Bone marrow smear
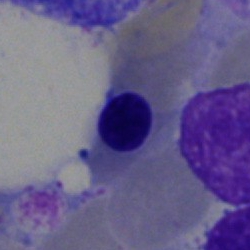

Morphology → erythroblast.